250×250 · brightfield microscopy, 40× oil immersion · bone marrow aspirate smear:
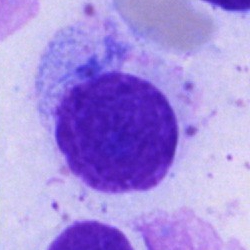 Morphological class — plasma cell.